Peripheral blood film
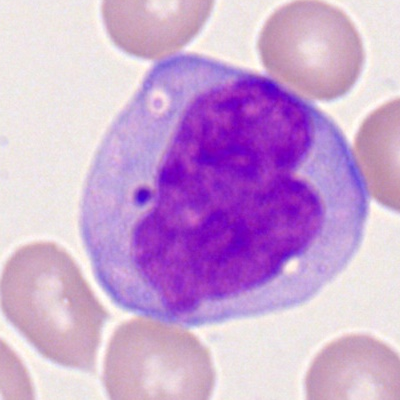Cell type: monocyte.